Image size 250×250; bone marrow smear: 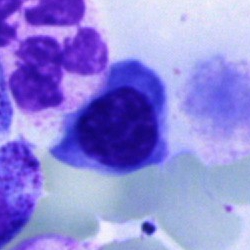

Morphology consistent with a normoblast.